Bone marrow smear: 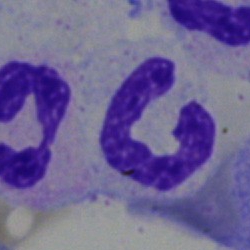Morphological class: neutrophil (segmented).